Bone marrow smear
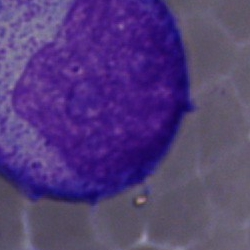 Q: What is shown here?
A: A monocyte.